Bone marrow aspirate smear. May-Grünwald-Giemsa stain
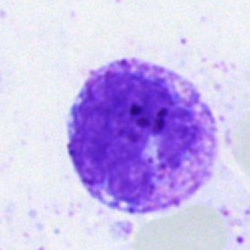Specimen: bone marrow smear.
Classification: basophil.
Lineage: myeloid.